Brightfield, 40× oil-immersion objective · bone marrow smear:
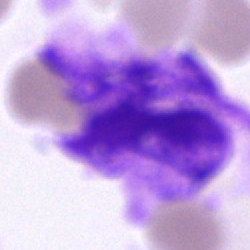

Q: What is shown here?
A: This is an artifact.